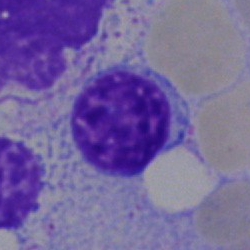 Cell — lymphocyte.